Bone marrow smear · cropped around one cell
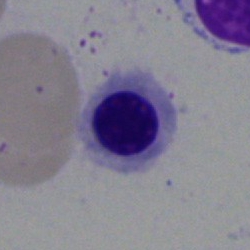Nucleated red blood cell.